Cropped around one cell; bone marrow smear
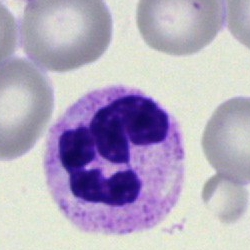
Cell at the center identified as a polymorphonuclear neutrophil.